100× oil immersion. Peripheral blood film:
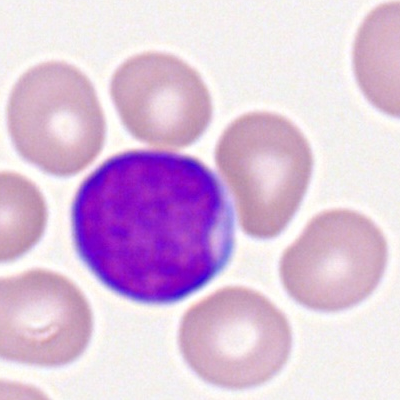Morphology — myeloblast.